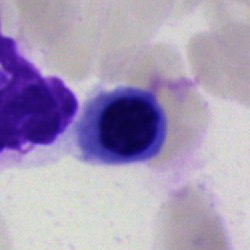
Cell type = artifact.